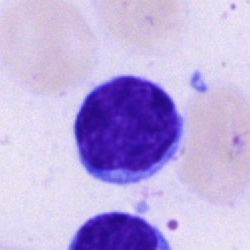
Q: Identify the cell.
A: This is a lymphocyte.